Bone marrow smear:
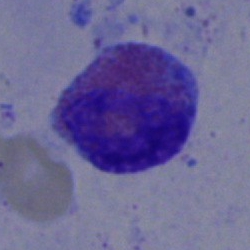Q: What cell is this?
A: It is an eosinophil.